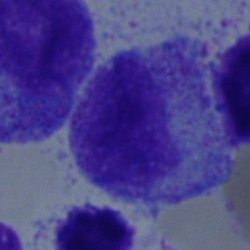
Q: What type of cell is this?
A: Myelocyte.